Bone marrow smear. 40× objective, oil immersion.
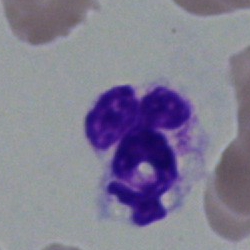 Polymorphonuclear neutrophil.